Bone marrow aspirate smear
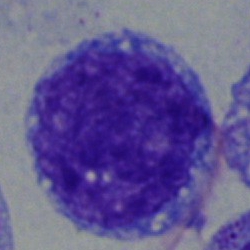

Q: Which cell type is shown here?
A: It is a blast.